May-Grünwald-Giemsa/Pappenheim stain. 250 by 250 pixels. Bone marrow smear
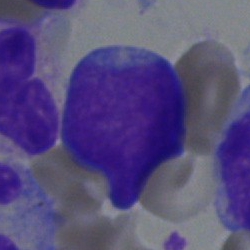 Classification: blast cell.